Bone marrow smear — 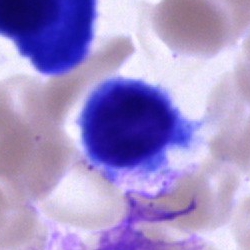
This is an unidentifiable cell.